Bone marrow smear
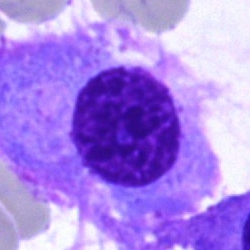The cell shown is a plasmacyte.